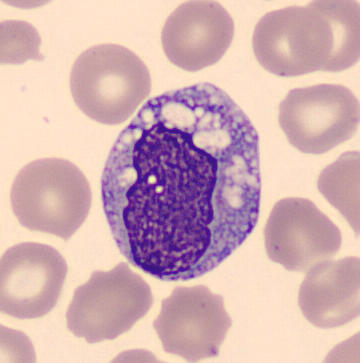Cell at the center identified as a monocyte.